Image size 250×250 · bone marrow aspirate smear: 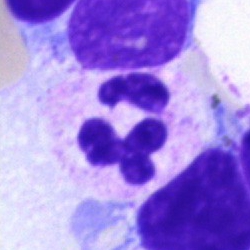This is a neutrophil (segmented).